Brightfield microscopy, 40× oil immersion; bone marrow aspirate smear; Pappenheim-stained.
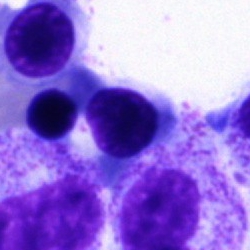

This is an erythroblast.